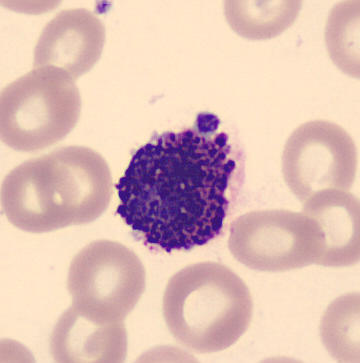 Q: What type of cell is this?
A: Basophilic granulocyte.